Cell of interest centered in the field. Bone marrow aspirate smear. Brightfield microscopy, 40× oil immersion
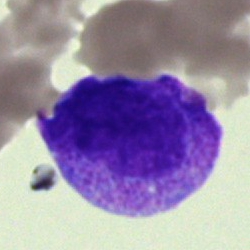Q: What is shown here?
A: This is a blast cell.